Bone marrow aspirate smear. Cropped around one cell.
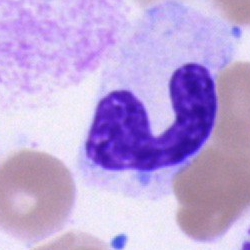

Cell = band neutrophil.